Bone marrow aspirate smear · May-Grünwald-Giemsa/Pappenheim stain: 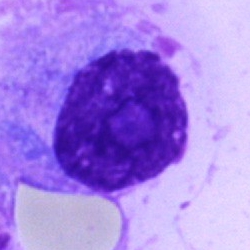

Q: What is the morphological classification of this cell?
A: Plasma cell.